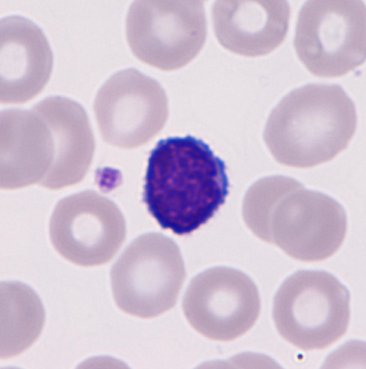
Specimen: peripheral blood smear.
Morphological class: lymphocyte.
Lineage: lymphoid.